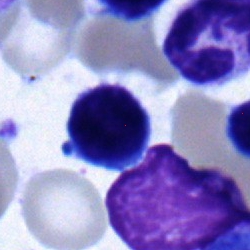

Classification: lymphocyte.